250 by 250 pixels · bone marrow aspirate smear — 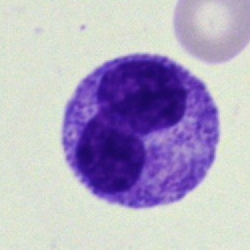 The morphological class is band-form neutrophil.